Bone marrow aspirate smear
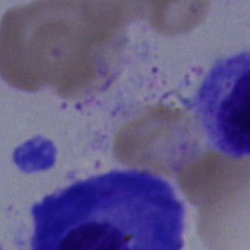 Q: What type of cell is this?
A: It is an unidentifiable cell.